Bone marrow aspirate smear:
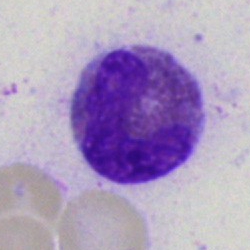

Classification: eosinophilic granulocyte.